Bone marrow smear.
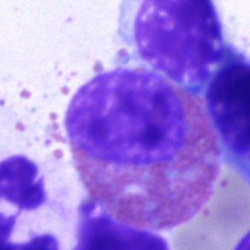 The cell shown is an eosinophilic granulocyte.